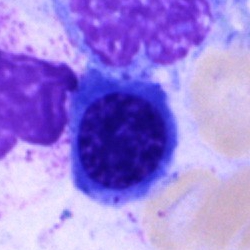 Bone marrow smear showing a nucleated red cell.